Bone marrow smear:
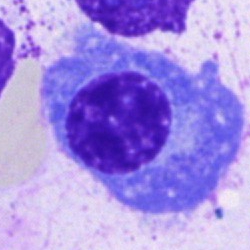A plasma cell.